Single-cell crop; bone marrow smear:
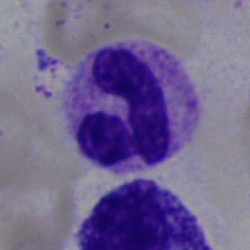
Morphology consistent with a segmented neutrophil.